Bone marrow aspirate smear.
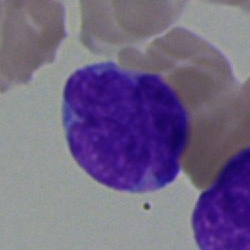
Morphological class = blast cell.